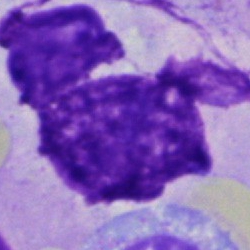

Morphological class = artefact.